Bone marrow smear.
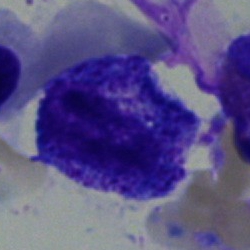

Cell at the center identified as a progranulocyte.